May-Grünwald-Giemsa stain; bone marrow aspirate smear — 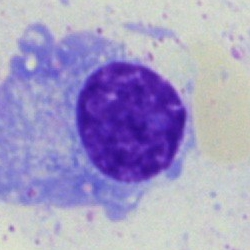

Cell — plasmacyte.